Brightfield microscopy, 40× oil immersion; bone marrow smear.
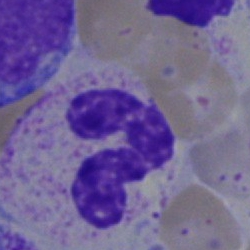

Cell at the center identified as a neutrophil (segmented).